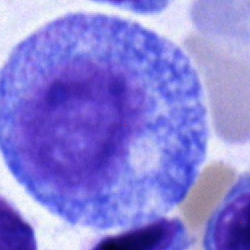

Cell type = progranulocyte.